Bone marrow aspirate smear
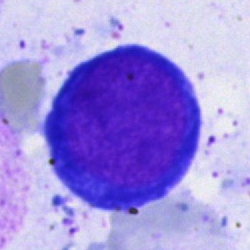{"cell_type": "proerythroblast", "lineage": "erythroid"}